Bone marrow aspirate smear. May-Grünwald-Giemsa/Pappenheim stain. Brightfield, 40× oil-immersion objective:
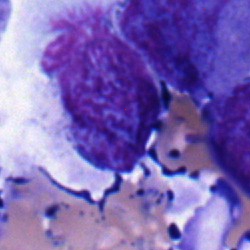Morphology consistent with a blast cell.